Bone marrow aspirate smear: 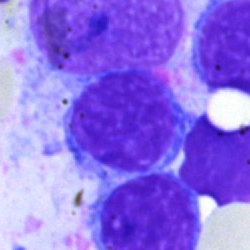

{"cell_type": "lymphocyte", "lineage": "lymphoid"}